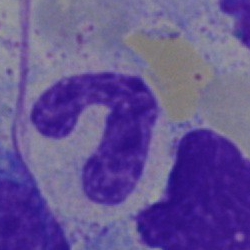 {"cell_type": "neutrophil (band)", "lineage": "myeloid"}